Bone marrow aspirate smear. 250×250
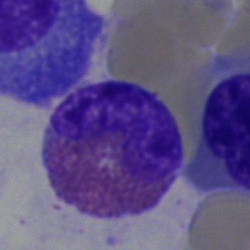

Cell: eosinophilic granulocyte.